100× oil immersion, 14.14 px/µm; peripheral blood film; 400×400 px:
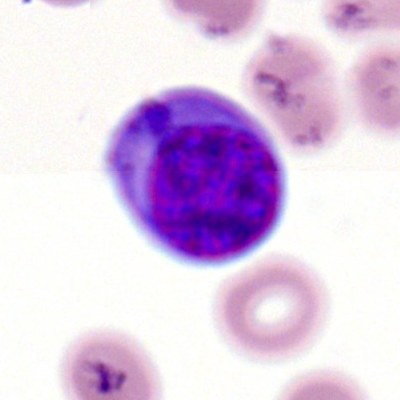
Typical lymphocyte.